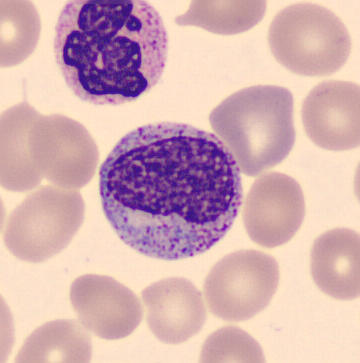

Cell at the center identified as a metamyelocyte.